Bone marrow aspirate smear — 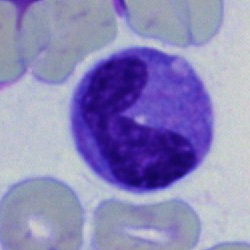

A monocyte.